Bone marrow aspirate smear · Pappenheim-stained: 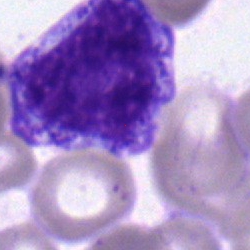
Cell type: myelocyte.